Cropped around one cell; bone marrow aspirate smear; May-Grünwald-Giemsa stain
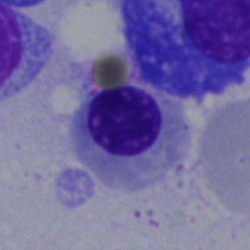 Impression — nucleated red cell.